Bone marrow aspirate smear. Brightfield microscopy, 40× oil immersion. May-Grünwald-Giemsa/Pappenheim stain
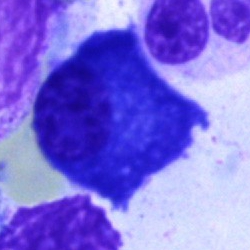Morphology — plasma cell.